Bone marrow aspirate smear — 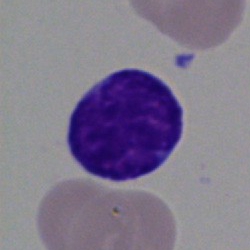 The cell shown is a blast.